Bone marrow aspirate smear.
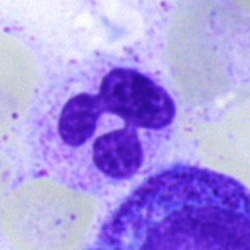 Classification: polymorphonuclear neutrophil.